Bone marrow smear · brightfield microscopy, 40× oil immersion · Pappenheim-stained.
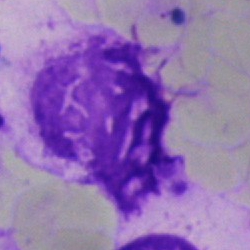Cell type = artefact.